Bone marrow aspirate smear — 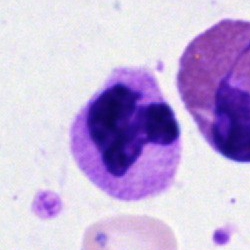
Specimen: bone marrow smear.
Classification: neutrophil (segmented).